Bone marrow smear:
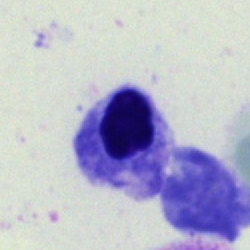 Classification = normoblast.